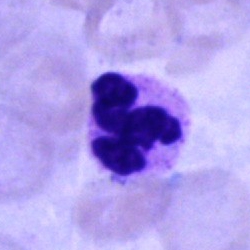
A polymorphonuclear neutrophil.